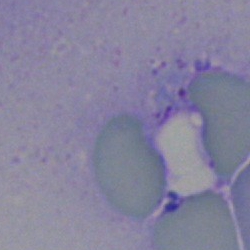
Specimen: bone marrow aspirate smear.
Classification: artifact.